Bone marrow aspirate smear:
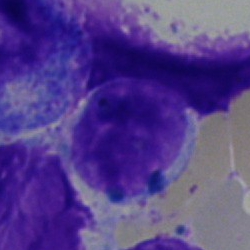
Cell type: lymphocyte.